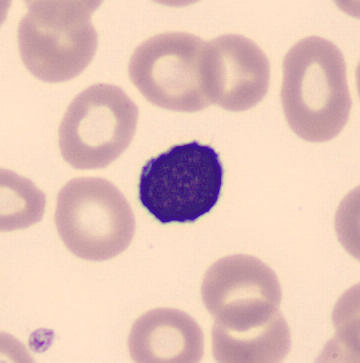Preparation: Peripheral blood film · imaged on a CellaVision DM96 analyser.
A lymphocyte.